Bone marrow aspirate smear: 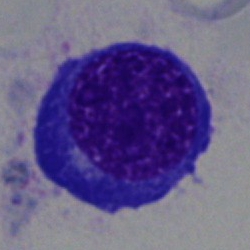

Morphological class = nucleated red blood cell.